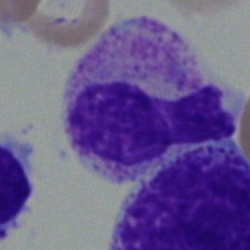 Metamyelocyte.